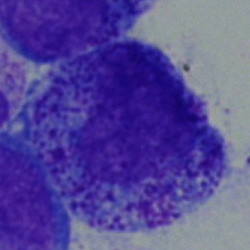 Specimen: bone marrow aspirate smear.
Cell: progranulocyte.
Lineage: myeloid.